Bone marrow smear; 250×250 px; brightfield, 40× oil-immersion objective: 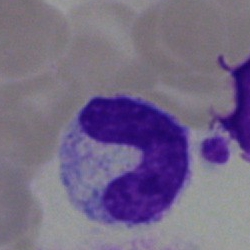

Morphology consistent with a neutrophil (band).